360×360 px · peripheral blood film · cell of interest centered in the field:
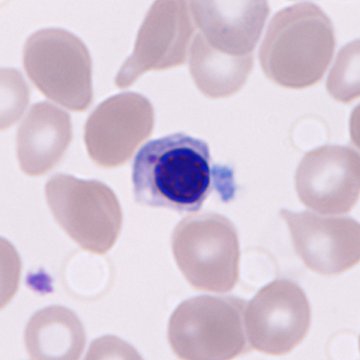 The cell shown is a normoblast.